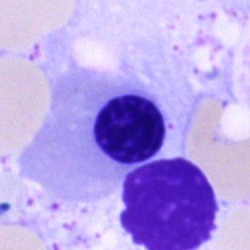
Morphology consistent with a normoblast.